May-Grünwald-Giemsa stain · bone marrow aspirate smear.
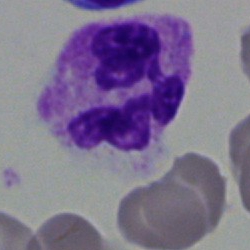

Cell type = segmented neutrophil.